Bone marrow smear · image size 250×250 · cell of interest centered in the field: 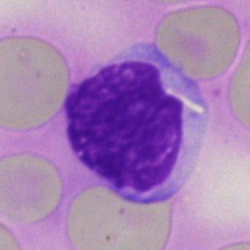
Specimen: bone marrow aspirate smear.
Cell type: lymphocyte.